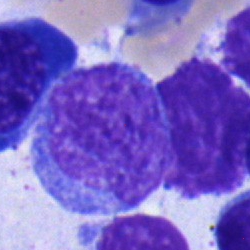
Morphology — monocyte.